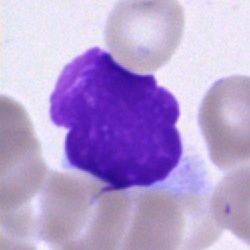
Specimen: bone marrow aspirate smear.
Cell type: artifact.